Peripheral blood smear; cropped around one cell:
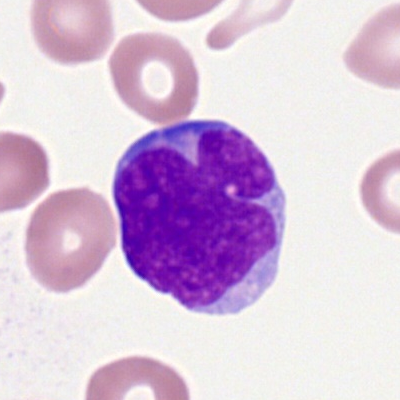

Impression → myeloid blast.